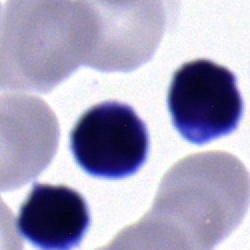 Impression → lymphocyte.